Peripheral blood smear
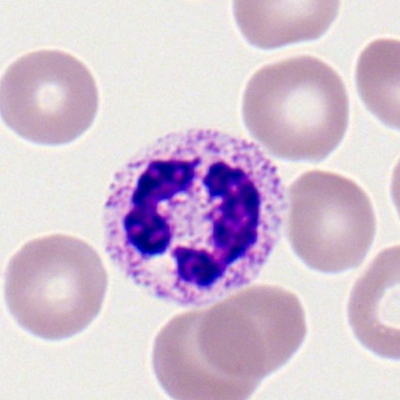
Specimen: peripheral blood film.
Cell type: polymorphonuclear neutrophil.
Lineage: myeloid.